Single-cell crop · bone marrow smear
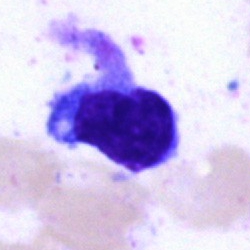
Specimen: bone marrow smear.
Morphological class: lymphocyte.
Lineage: lymphoid.